Bone marrow smear · May-Grünwald-Giemsa/Pappenheim stain · cropped around one cell
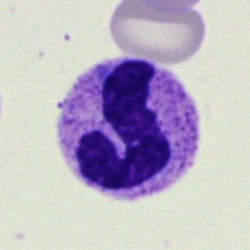 Q: What cell is this?
A: It is a neutrophil (segmented).